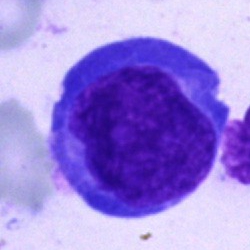Impression — blast.